Cell of interest centered in the field; bone marrow smear:
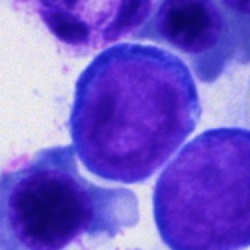
Proerythroblast.